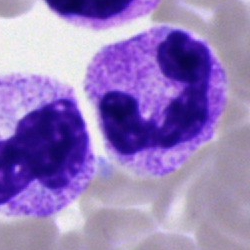

Q: Identify the cell.
A: A neutrophil (segmented).